Bone marrow smear: 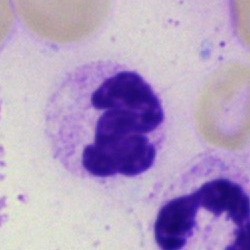Impression → polymorphonuclear neutrophil.